Pappenheim-stained · bone marrow smear.
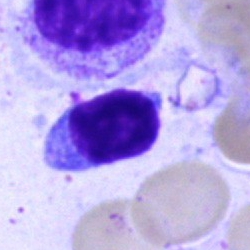 Lymphocyte.